Bone marrow aspirate smear:
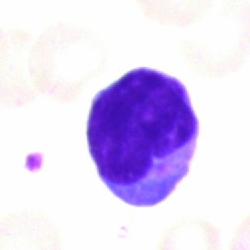

A lymphocyte.